250×250 · bone marrow smear.
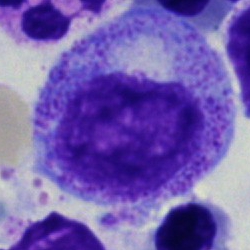
Specimen: bone marrow aspirate smear.
Classification: myelocyte.